Bone marrow smear
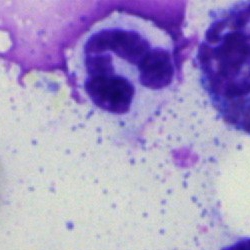 Specimen: bone marrow aspirate smear.
Classification: segmented neutrophil.
Lineage: myeloid.